Bone marrow aspirate smear. 250×250. May-Grünwald-Giemsa/Pappenheim stain.
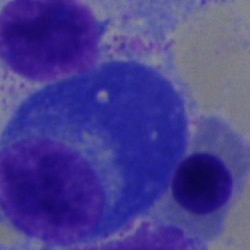
This is a plasma cell.